Bone marrow aspirate smear
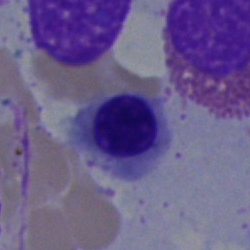
Impression — erythroblast.